Bone marrow smear:
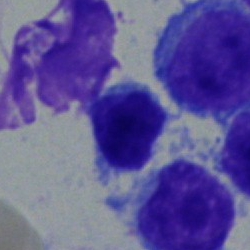 Specimen: bone marrow aspirate smear.
Classification: lymphocyte.
Lineage: lymphoid.